Bone marrow smear
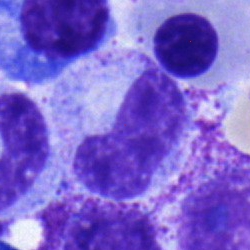The morphological class is metamyelocyte.